250 by 250 pixels; bone marrow smear; May-Grünwald-Giemsa/Pappenheim stain: 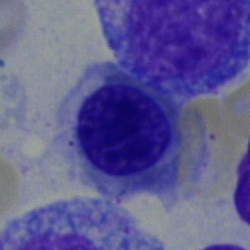 An erythroblast.